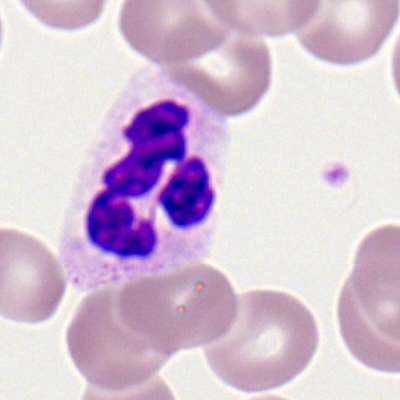Morphology → segmented neutrophil.